Bone marrow aspirate smear; brightfield, 40× oil-immersion objective:
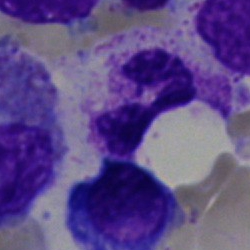This is a neutrophil (segmented).